Bone marrow smear: 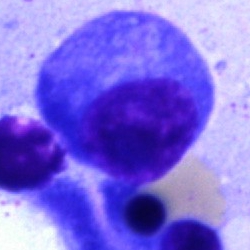Q: What type of cell is this?
A: It is a plasmacyte.